Bone marrow aspirate smear; single-cell crop — 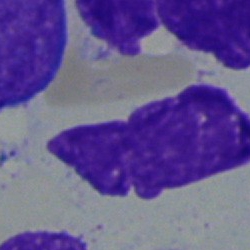
Morphology consistent with a nucleated red blood cell.